Bone marrow smear:
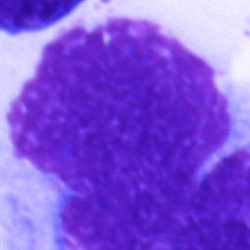

{"cell_type": "artefact"}